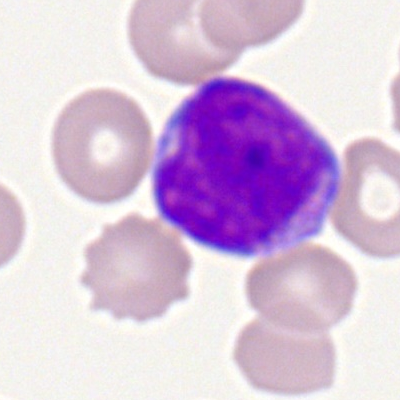

Cell: myeloid blast.